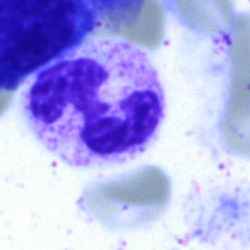
The cell shown is a neutrophil (segmented).